Bone marrow smear
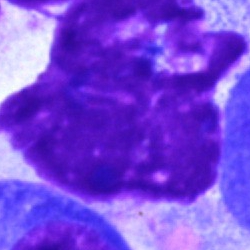

Q: What is shown here?
A: This is an artefact.